Bone marrow aspirate smear.
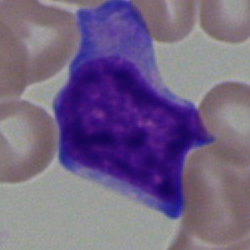Cell at the center identified as a blast.